Bone marrow aspirate smear: 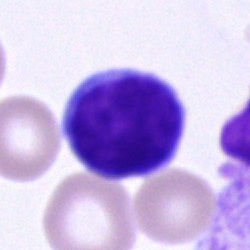Morphology → lymphocyte.